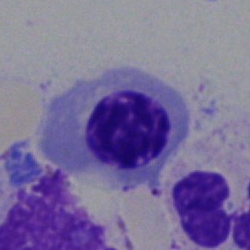 Q: What is shown here?
A: This is a normoblast.